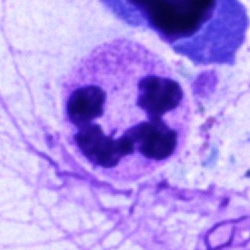 Cell = polymorphonuclear neutrophil.